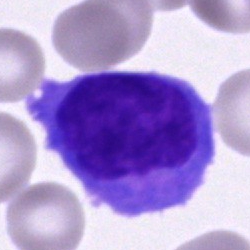

Cell type: lymphocyte.